Bone marrow aspirate smear:
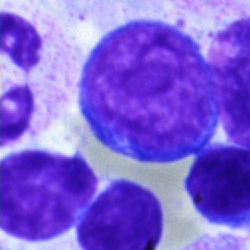The cell is lymphocyte.